Bone marrow aspirate smear — 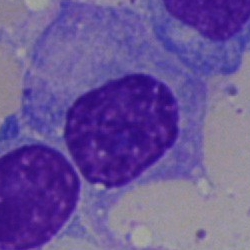
Specimen: bone marrow smear.
Cell type: plasmacyte.